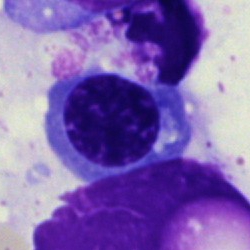Cell type = erythroblast.